250×250. Bone marrow aspirate smear
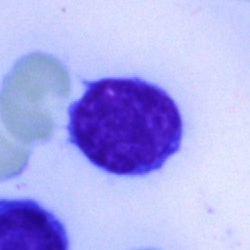

The cell is lymphocyte.